Bone marrow aspirate smear — 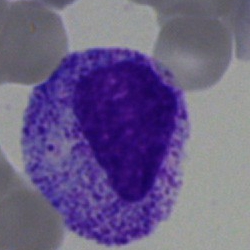

Morphology consistent with a myelocyte.